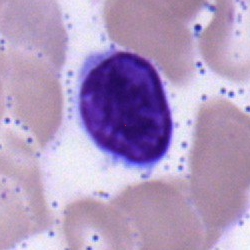

Cell type = lymphocyte.